MGG-stained. Bone marrow smear. 250×250 px:
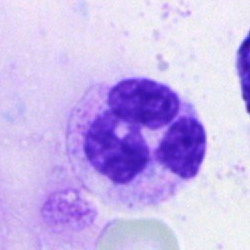

Showing a segmented neutrophil.